Bone marrow aspirate smear
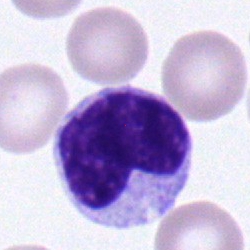

Specimen: bone marrow smear.
Cell: neutrophil (band).